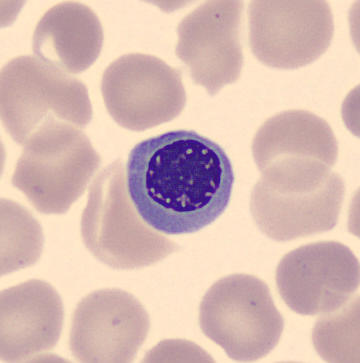
Specimen: peripheral blood film.
Morphological class: nucleated red cell.
Lineage: erythroid.